Peripheral blood smear; Romanowsky stain:
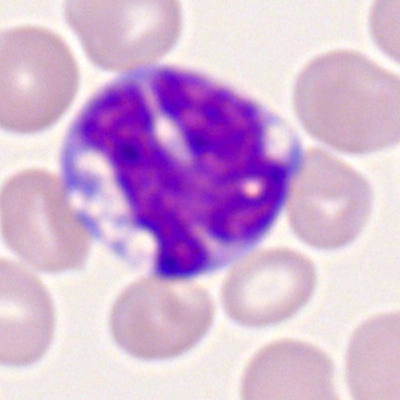 Cell type — monocyte.